Peripheral blood smear:
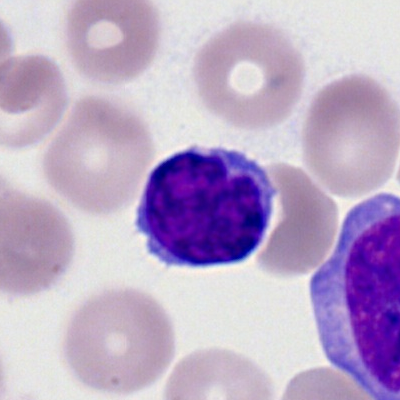
Specimen: peripheral blood film.
Cell: lymphocyte.
Lineage: lymphoid.